Bone marrow smear. MGG-stained.
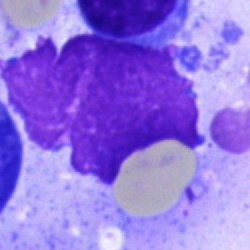 Cell — artefact.